Bone marrow aspirate smear: 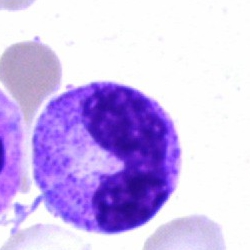Q: What cell is this?
A: A band-form neutrophil.